Image size 250×250 · bone marrow aspirate smear · brightfield, 40× oil-immersion objective:
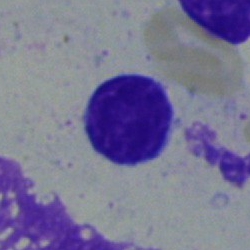
Specimen: bone marrow smear.
Cell: lymphocyte.
Lineage: lymphoid.